May-Grünwald-Giemsa/Pappenheim stain; image size 250×250; bone marrow aspirate smear:
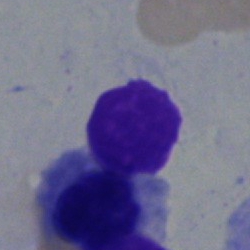
Cell = nucleated red blood cell.